Bone marrow smear · Pappenheim-stained · 40× oil immersion
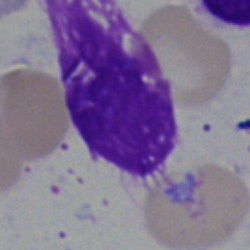

Cell — artifact.